Bone marrow smear:
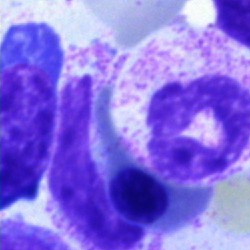
Q: What is shown here?
A: Neutrophil (segmented).